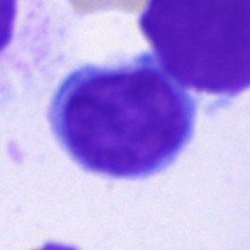Classification = lymphocyte.